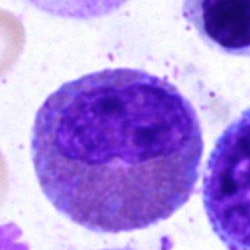

Q: What is the morphological classification of this cell?
A: This is an eosinophilic granulocyte.